Bone marrow smear; 250 by 250 pixels.
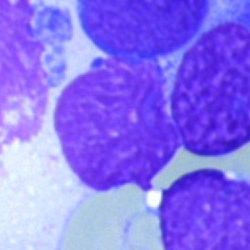 Q: What is shown here?
A: This is an artefact.